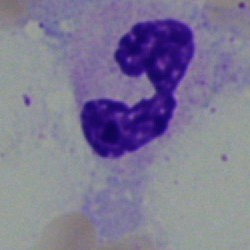
Morphological class: segmented neutrophil.